Bone marrow aspirate smear — 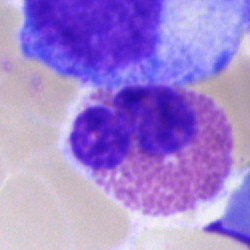Classification: eosinophil.